Cell of interest centered in the field. Bone marrow smear: 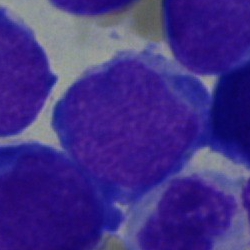Cell type: blast cell.